Bone marrow smear; field centered on one cell; brightfield, 40× oil-immersion objective.
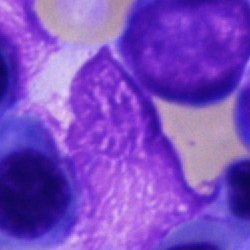

Specimen: bone marrow smear.
Morphological class: artifact.